Bone marrow smear; 40× oil immersion; image size 250×250:
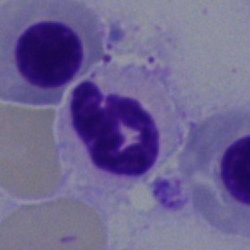 Morphology consistent with a polymorphonuclear neutrophil.